Cell of interest centered in the field; bone marrow smear: 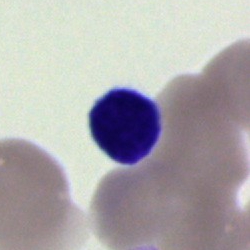
Morphological class: unidentifiable cell.